Brightfield, 40× oil-immersion objective · single-cell crop · bone marrow aspirate smear.
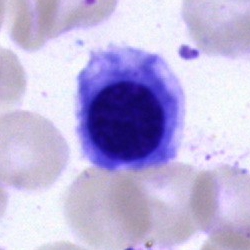Impression — normoblast.